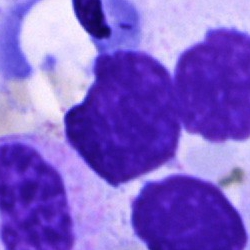 Q: What is shown here?
A: Artifact.